250 by 250 pixels · bone marrow aspirate smear · May-Grünwald-Giemsa stain.
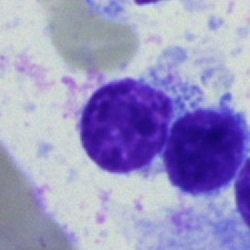 The cell shown is a lymphocyte.